Bone marrow smear.
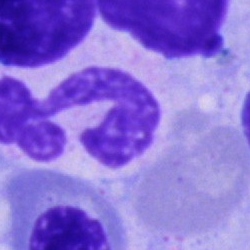Specimen: bone marrow aspirate smear.
Classification: polymorphonuclear neutrophil.
Lineage: myeloid.